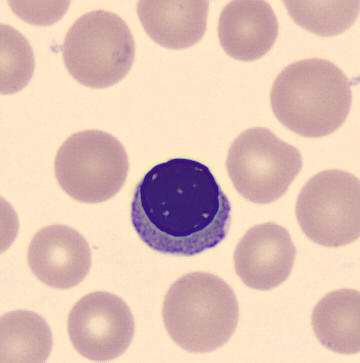
Preparation: Peripheral blood smear.

The cell type is erythroblast.